Brightfield, 40× oil-immersion objective. Bone marrow smear — 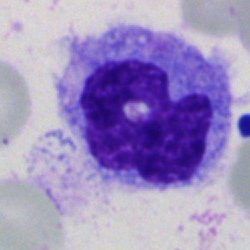

Showing a monocyte.